Bone marrow aspirate smear.
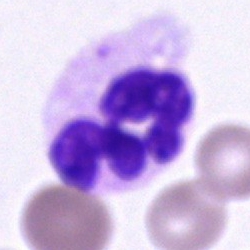Q: Identify the cell.
A: This is a polymorphonuclear neutrophil.